Bone marrow aspirate smear.
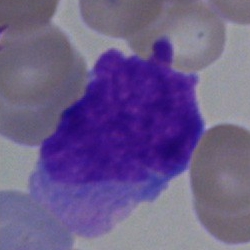
Q: What is shown here?
A: It is a blast.